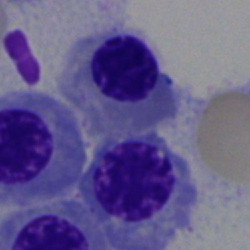Morphology → erythroblast.